Bone marrow aspirate smear.
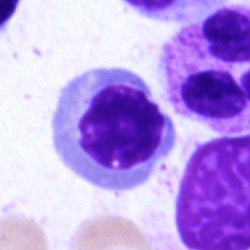 This is an erythroblast.